Pappenheim-stained · bone marrow smear · 40× oil immersion.
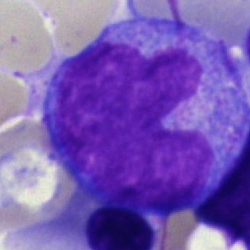
This is a monocyte.